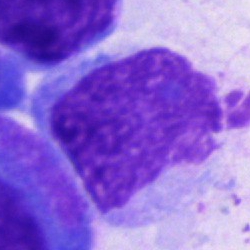{"cell_type": "artefact"}